Bone marrow aspirate smear:
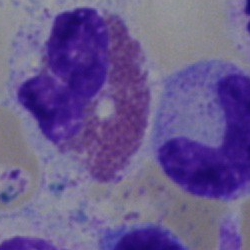Morphological class = eosinophil.